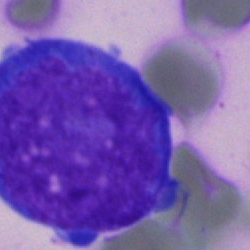 Cell — blast.